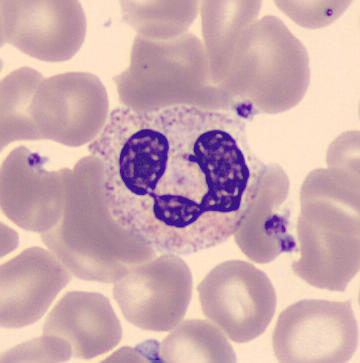Morphology consistent with a polymorphonuclear neutrophil.
Peripheral blood film.